Bone marrow smear
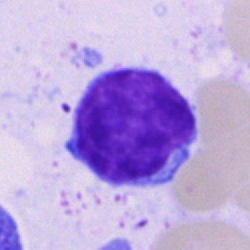Impression — lymphocyte.